Bone marrow aspirate smear. 40× oil immersion:
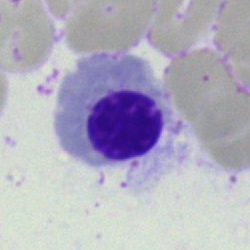

Classification: nucleated red cell.